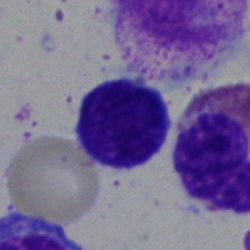
Q: Which cell type is shown here?
A: It is a lymphocyte.